Bone marrow smear; field centered on one cell; 250 by 250 pixels: 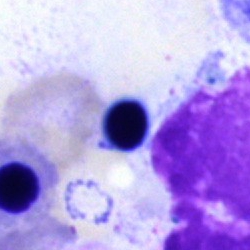Specimen: bone marrow smear.
Cell: artefact.